Bone marrow smear. 250 by 250 pixels:
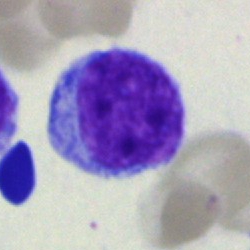 Blast cell.